Bone marrow aspirate smear: 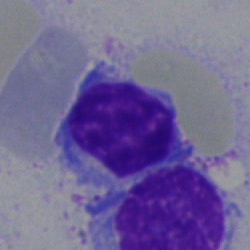
Classification: lymphocyte.